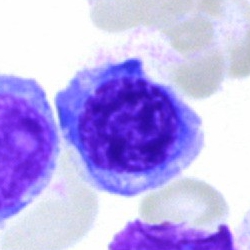
A normoblast.